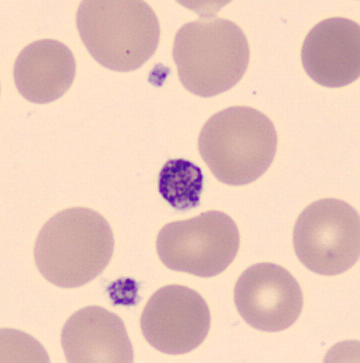

Image: Peripheral blood smear.

Impression — thrombocyte.